Bone marrow smear. MGG-stained: 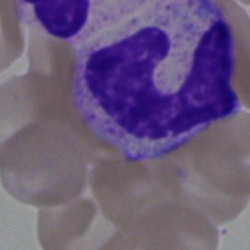 Morphology consistent with a stab cell.